Bone marrow smear: 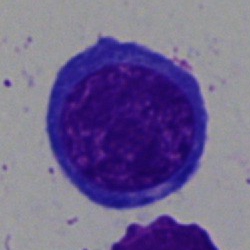This is an erythroblast.